250 by 250 pixels · bone marrow smear: 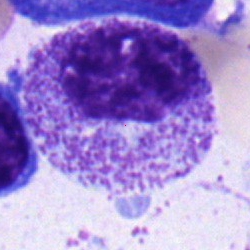 Classification = myelocyte.